Bone marrow aspirate smear · cell of interest centered in the field · MGG-stained — 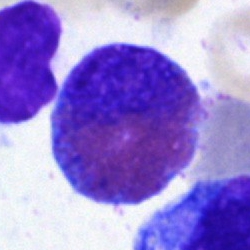
Specimen: bone marrow smear.
Classification: eosinophil.